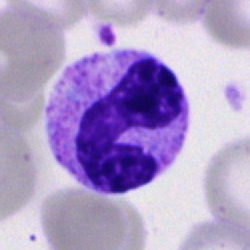
Cell: band neutrophil.